Bone marrow aspirate smear · 40× objective, oil immersion: 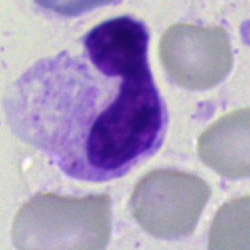

Cell at the center identified as a polymorphonuclear neutrophil.